Brightfield microscopy, 40× oil immersion · 250×250 px · bone marrow smear — 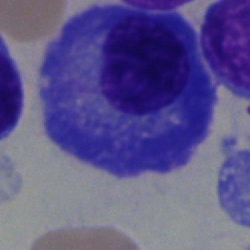 This is a plasma cell.